Cropped around one cell; bone marrow aspirate smear — 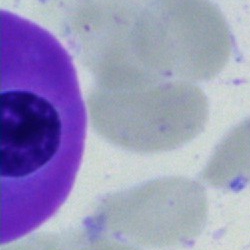 Morphology → unidentifiable cell.